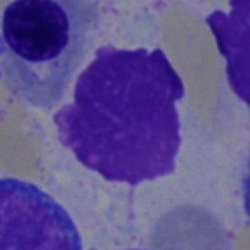Showing an artifact.